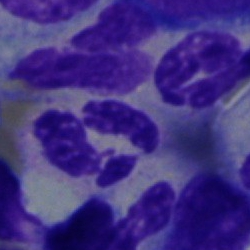

{"cell_type": "segmented neutrophil", "lineage": "myeloid"}